Bone marrow smear — 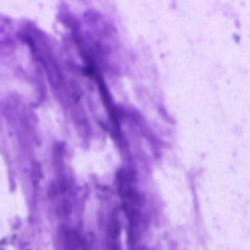

{"cell_type": "artefact"}